Cell of interest centered in the field. Bone marrow smear. 40× objective, oil immersion
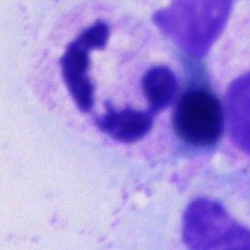
Morphology — polymorphonuclear neutrophil.